250×250 · brightfield, 40× oil-immersion objective · bone marrow smear: 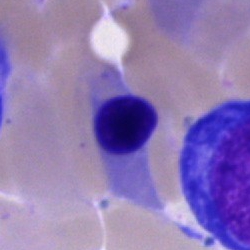 {"cell_type": "erythroblast"}